Pappenheim-stained. 40× oil immersion. Bone marrow smear — 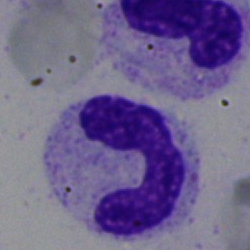 Specimen: bone marrow aspirate smear.
Morphological class: polymorphonuclear neutrophil.
Lineage: myeloid.